Pappenheim-stained. Bone marrow smear: 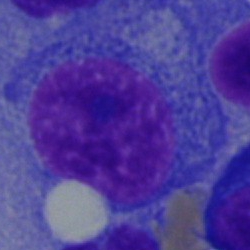
Specimen: bone marrow aspirate smear.
Cell type: plasma cell.
Lineage: lymphoid.